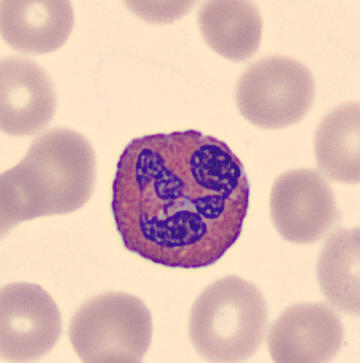

Preparation: Peripheral blood smear.

Showing an eosinophilic granulocyte.